Bone marrow aspirate smear:
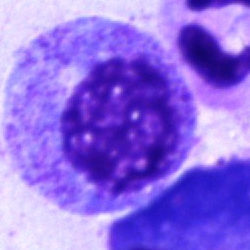
Cell type — progranulocyte.